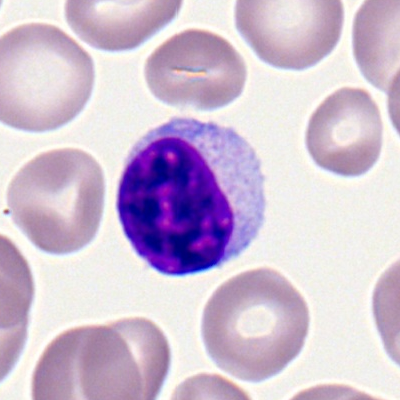The cell shown is a lymphocyte.